Peripheral blood film — 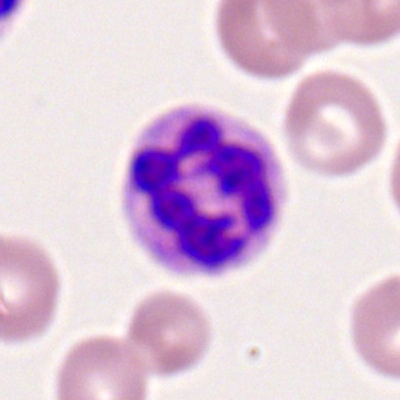Segmented neutrophil.